Single-cell crop · bone marrow aspirate smear · May-Grünwald-Giemsa stain — 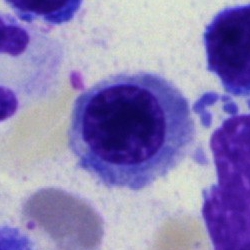 {"cell_type": "erythroblast"}